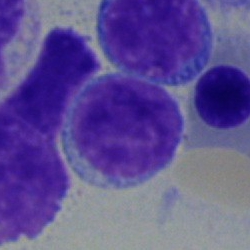Specimen: bone marrow smear.
Cell type: lymphocyte.
Lineage: lymphoid.